Bone marrow smear: 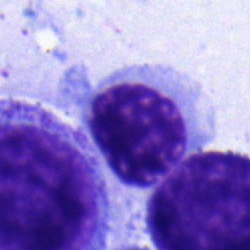Morphology → normoblast.